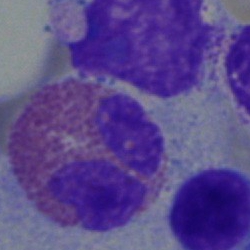
The cell shown is an eosinophilic granulocyte.